Bone marrow aspirate smear · May-Grünwald-Giemsa stain — 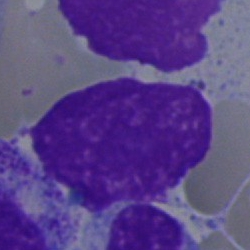 Cell at the center identified as an artefact.